Bone marrow aspirate smear. Brightfield, 40× oil-immersion objective. Image size 250×250:
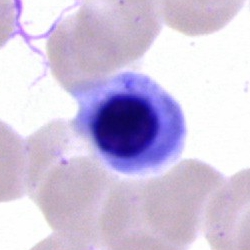{"cell_type": "nucleated red cell", "lineage": "erythroid"}